Bone marrow smear:
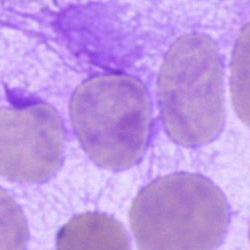
Morphology consistent with an artefact.